Bone marrow aspirate smear.
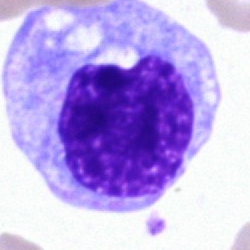 The classification is monocyte.